Peripheral blood smear
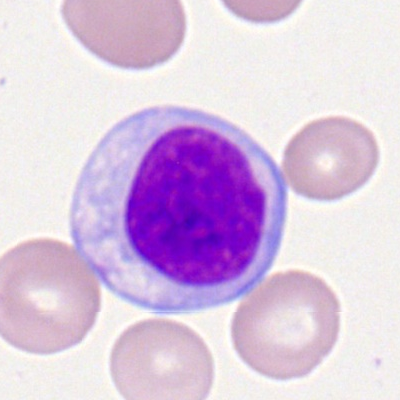 Morphology — typical lymphocyte.